Bone marrow aspirate smear
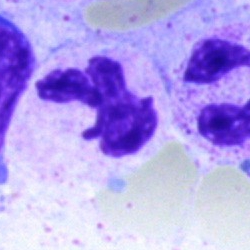

Impression → segmented neutrophil.